Bone marrow smear:
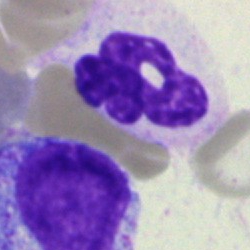The cell shown is a segmented neutrophil.